Peripheral blood film: 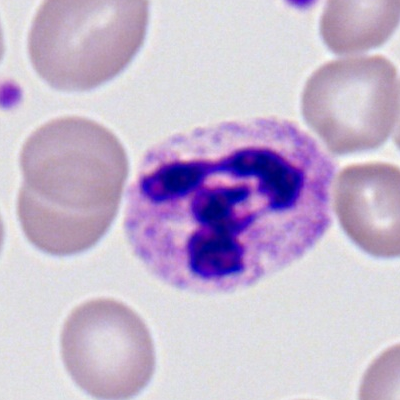
Q: What cell is this?
A: It is a segmented neutrophil.